Field centered on one cell. Bone marrow smear:
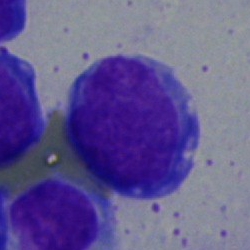

Q: What type of cell is this?
A: Blast.